Bone marrow smear: 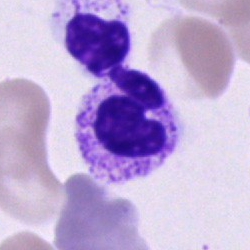 Classification = polymorphonuclear neutrophil.